Bone marrow aspirate smear; MGG-stained; brightfield microscopy, 40× oil immersion — 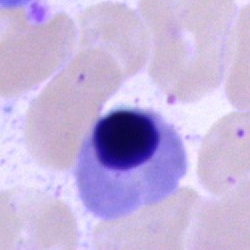
Specimen: bone marrow smear.
Morphological class: nucleated red blood cell.